Bone marrow aspirate smear
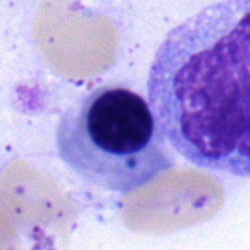This is a normoblast.